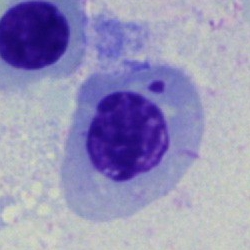Erythroblast.